Pappenheim-stained; bone marrow smear
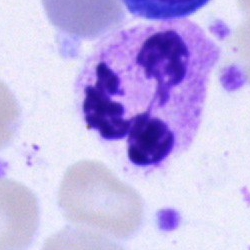 Q: What type of cell is this?
A: It is a neutrophil (segmented).